250×250; bone marrow smear; brightfield, 40× oil-immersion objective
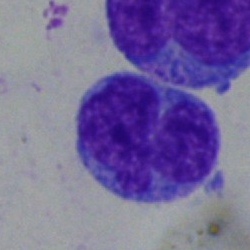

Specimen: bone marrow aspirate smear.
Classification: blast.